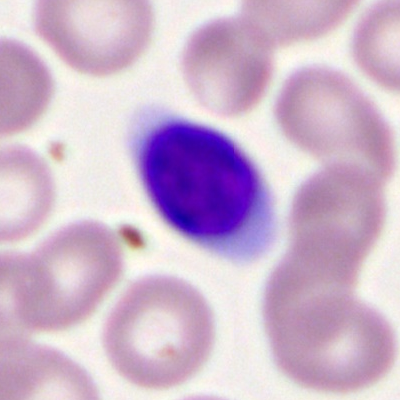 Morphology — typical lymphocyte.